MGG-stained. Bone marrow smear
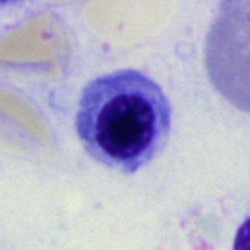 Q: Which cell type is shown here?
A: Nucleated red cell.